Bone marrow aspirate smear. Cropped around one cell. 40× objective, oil immersion:
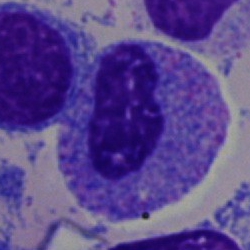
A progranulocyte.